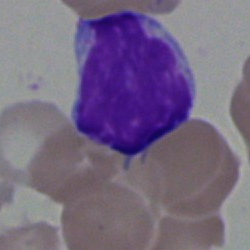 Blast.